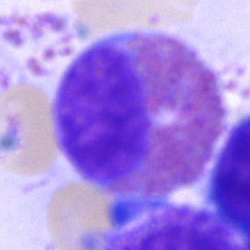
Cell type: eosinophilic granulocyte.